Bone marrow smear — 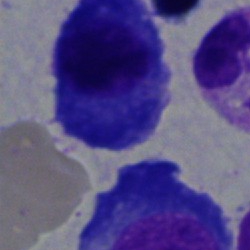{"cell_type": "plasmacyte", "lineage": "lymphoid"}